Brightfield, 40× oil-immersion objective. Bone marrow smear:
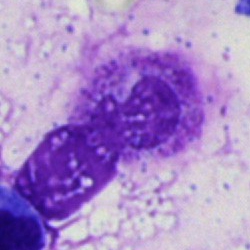

Impression → artefact.